Image size 250×250; bone marrow aspirate smear; cell of interest centered in the field.
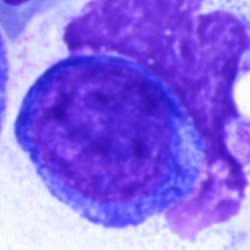 Q: Which cell type is shown here?
A: It is a blast.